Bone marrow smear
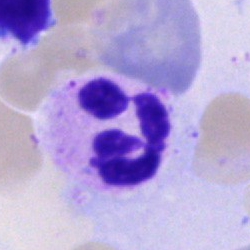
Cell at the center identified as a neutrophil (segmented).